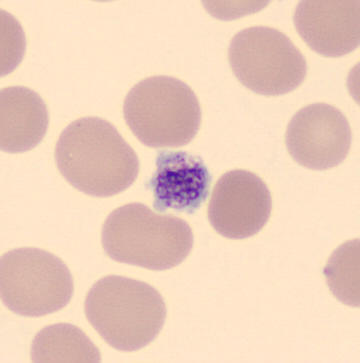
Q: What is this?
A: Platelet (thrombocyte).

Acquisition: Imaged on a CellaVision DM96 analyser. 360×363 px. Peripheral blood film.